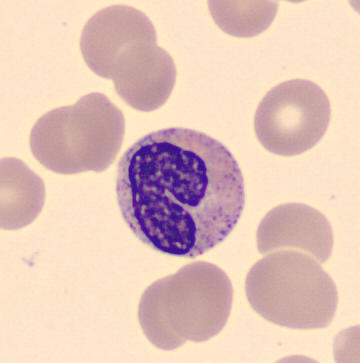Q: What is this?
A: A band-form neutrophil.